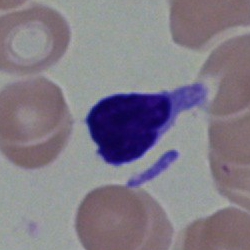
Lymphocyte.